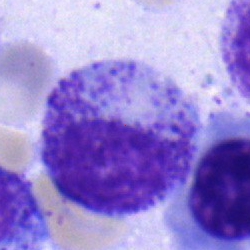
Q: Identify the cell.
A: Myelocyte.